Bone marrow smear. 250×250 — 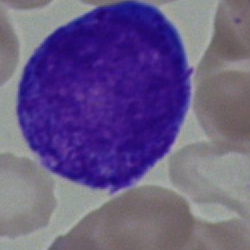Cell: progranulocyte.